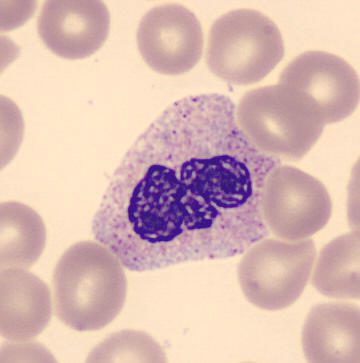{"cell_type": "band-form neutrophil", "lineage": "myeloid"} Peripheral blood film.